Bone marrow aspirate smear · MGG-stained · brightfield, 40× oil-immersion objective: 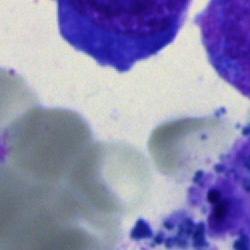
Q: What is shown here?
A: It is an artifact.